Bone marrow smear — 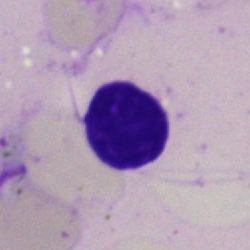 Artefact.